Bone marrow smear · 250×250 px — 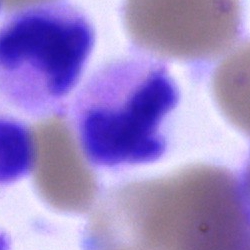

The cell is segmented neutrophil.